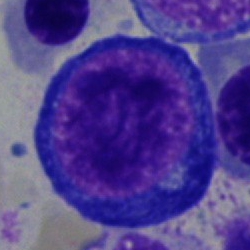
Morphological class — pronormoblast.